Bone marrow smear; cropped around one cell.
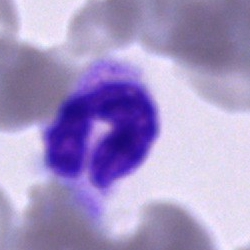 Stab cell.